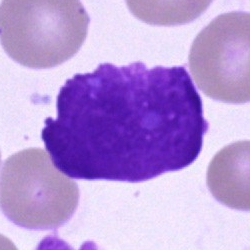Classification = artefact.